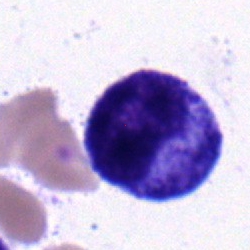Specimen: bone marrow aspirate smear.
Cell: myelocyte.